Field centered on one cell · 40× objective, oil immersion · bone marrow smear: 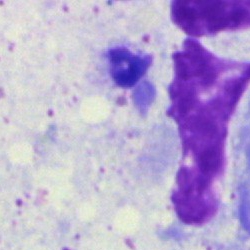

Morphology consistent with an artefact.